Cropped around one cell; bone marrow smear; brightfield microscopy, 40× oil immersion:
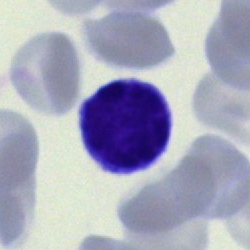The cell shown is a lymphocyte.